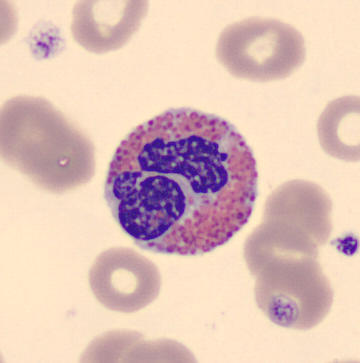

Specimen: peripheral blood smear.
Morphological class: eosinophilic granulocyte.
Lineage: myeloid.